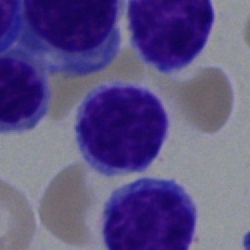 Q: What is shown here?
A: A lymphocyte.